Bone marrow smear.
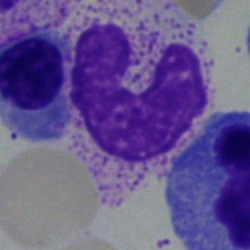
The classification is stab cell.